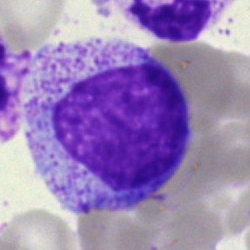
The classification is myelocyte.